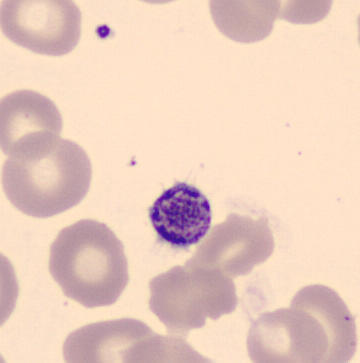
Peripheral blood smear showing a platelet (thrombocyte).